Bone marrow smear. May-Grünwald-Giemsa/Pappenheim stain. 250 by 250 pixels:
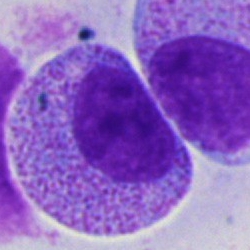Q: What type of cell is this?
A: It is a progranulocyte.